Peripheral blood film. 400 by 400 pixels
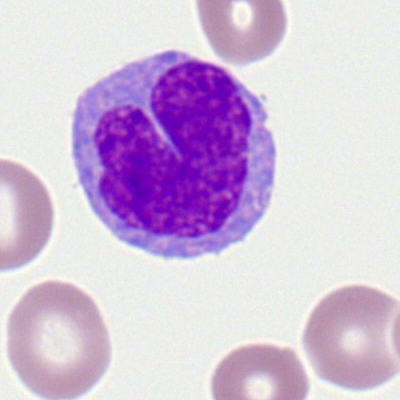Showing a monocyte.